Bone marrow aspirate smear. Brightfield microscopy, 40× oil immersion. Image size 250×250
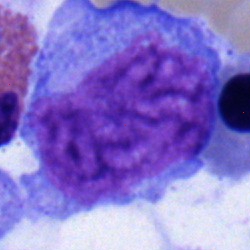A blast.